Bone marrow smear:
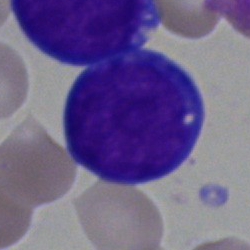This is a blast cell.